Bone marrow smear:
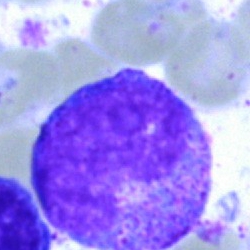 Cell — metamyelocyte.